Single-cell crop. Bone marrow aspirate smear.
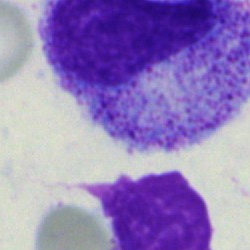
Impression → myelocyte.